Bone marrow aspirate smear; MGG-stained.
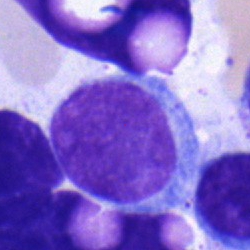 Cell at the center identified as a lymphocyte.